Peripheral blood smear. Romanowsky stain.
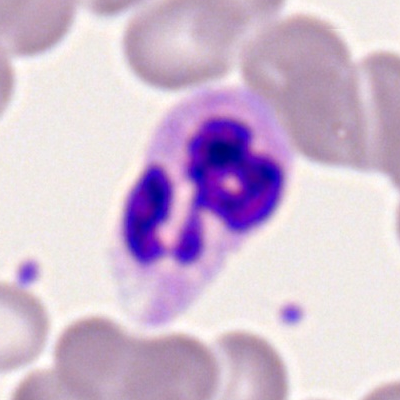
Q: Identify the cell.
A: It is a segmented neutrophil.